Bone marrow smear: 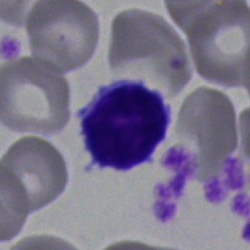
The cell is lymphocyte.